Bone marrow smear — 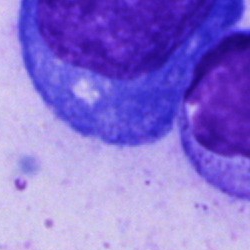

Blast.